Bone marrow aspirate smear
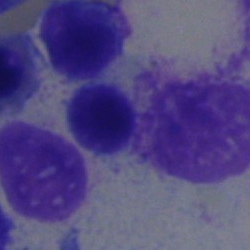{"cell_type": "artefact"}